Image size 250×250 · bone marrow aspirate smear: 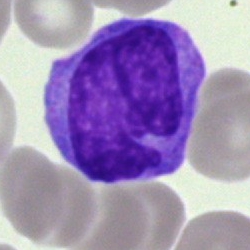

Morphological class: monocyte.